Image size 250×250; Pappenheim-stained; bone marrow aspirate smear — 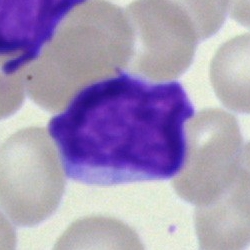
Morphology consistent with a blast.